250×250 px; bone marrow aspirate smear
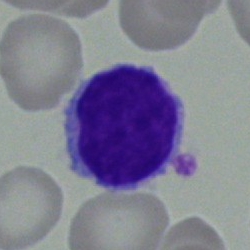Morphology — lymphocyte.